Bone marrow aspirate smear; 250×250; brightfield microscopy, 40× oil immersion:
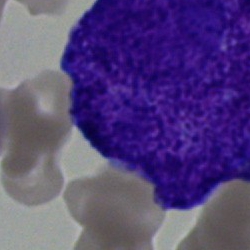
{"cell_type": "blast"}